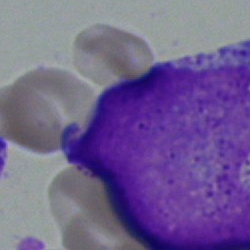
Morphology — promyelocyte.